Bone marrow aspirate smear; MGG-stained
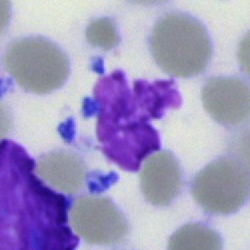

The cell shown is an artefact.